Bone marrow aspirate smear
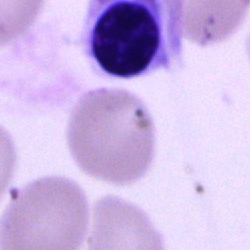

Morphological class: nucleated red cell.